Bone marrow smear · image size 250×250 · May-Grünwald-Giemsa/Pappenheim stain.
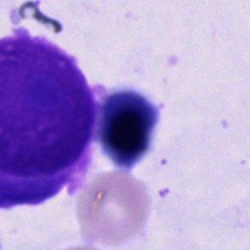 An unidentifiable cell.